Bone marrow aspirate smear
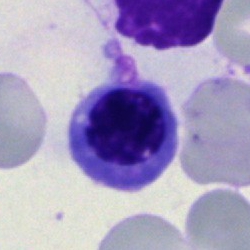Morphology consistent with an erythroblast.